Bone marrow aspirate smear.
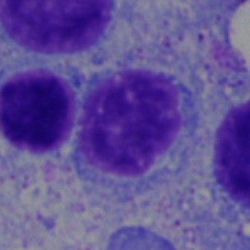
This is a lymphocyte.